Bone marrow aspirate smear:
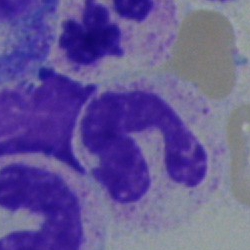

Q: What type of cell is this?
A: A neutrophil (segmented).